Bone marrow smear: 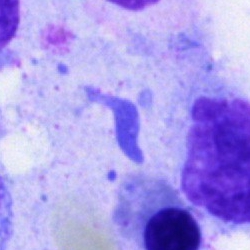

Morphology — artefact.